Bone marrow aspirate smear; 40× oil immersion — 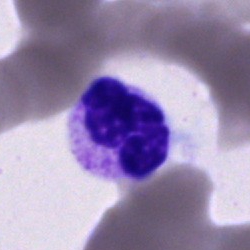Q: What type of cell is this?
A: A segmented neutrophil.